Cropped around one cell · 250×250 px · bone marrow aspirate smear:
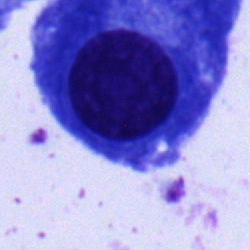

Showing a plasma cell.